Image size 360×363; peripheral blood smear; CellaVision DM96 digital cell image.
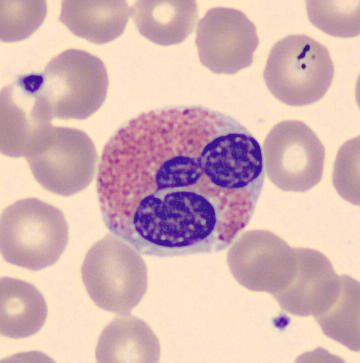
Cell type — eosinophilic granulocyte.